Bone marrow aspirate smear; brightfield microscopy, 40× oil immersion — 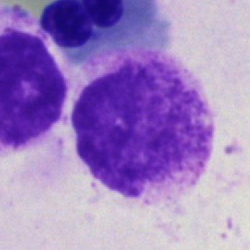
Impression — artifact.